Peripheral blood smear
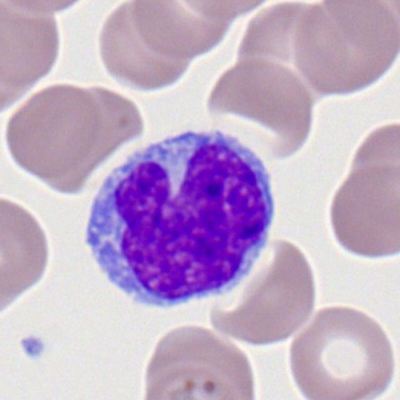

Cell at the center identified as a monocyte.